Bone marrow smear:
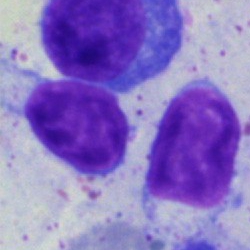

Impression — lymphocyte.